Bone marrow aspirate smear:
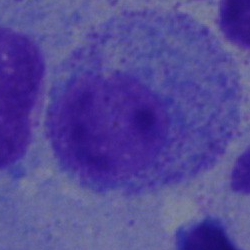Q: What type of cell is this?
A: It is a promyelocyte.